Peripheral blood smear. 400×400 px
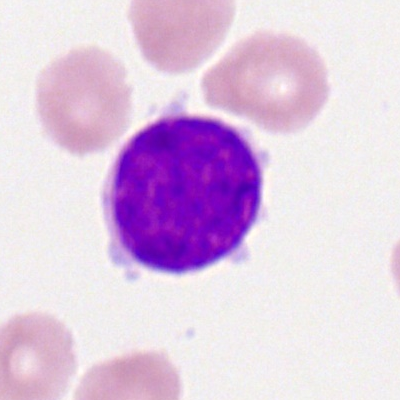Cell at the center identified as a lymphocyte.